Bone marrow smear
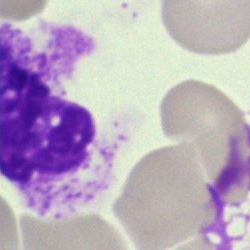
Cell — unidentifiable cell.